Bone marrow aspirate smear · 40× oil immersion · 250×250 px: 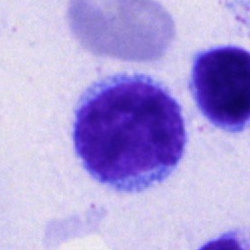
Q: Identify the cell.
A: Lymphocyte.